Bone marrow smear; brightfield microscopy, 40× oil immersion: 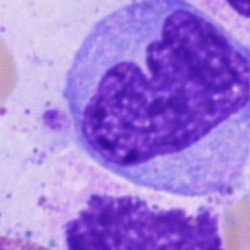 Cell at the center identified as a monocyte.